Peripheral blood film: 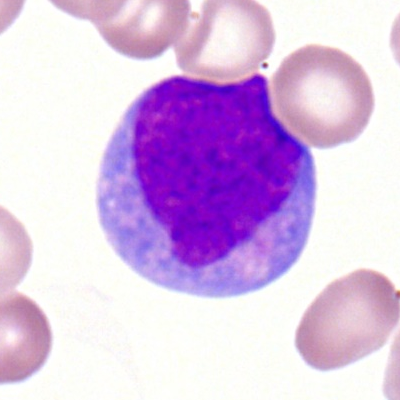Cell at the center identified as a myeloblast.